Brightfield microscopy, 40× oil immersion · bone marrow smear — 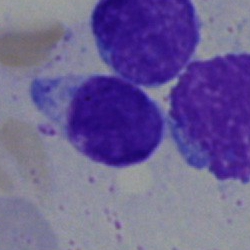
A lymphocyte.